Bone marrow aspirate smear: 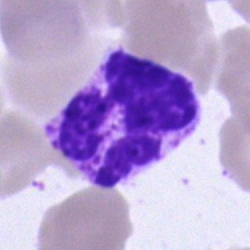
Classification — segmented neutrophil.